Bone marrow smear · 250 by 250 pixels.
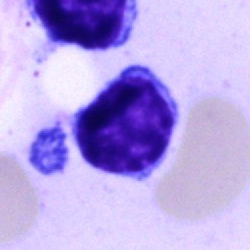 This is a lymphocyte.